Bone marrow aspirate smear
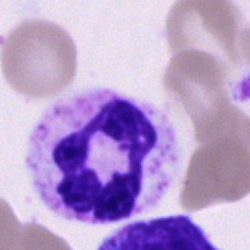 This is a polymorphonuclear neutrophil.